Bone marrow aspirate smear
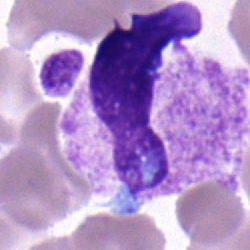Cell at the center identified as a neutrophil (segmented).